MGG-stained · bone marrow smear.
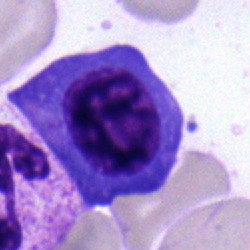

Cell at the center identified as a plasmacyte.